40× oil immersion. 250×250. Bone marrow aspirate smear
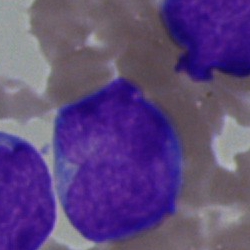

The classification is blast.